100× oil immersion. Peripheral blood film. Cell of interest centered in the field — 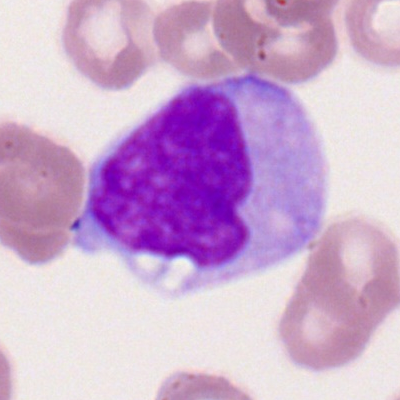Morphology consistent with a monocyte.